Bone marrow aspirate smear · 250 by 250 pixels: 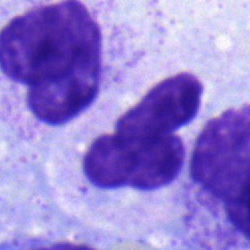Cell at the center identified as a polymorphonuclear neutrophil.